Cell of interest centered in the field · MGG-stained · bone marrow smear: 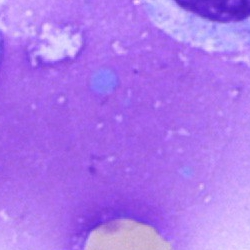 This is an artifact.